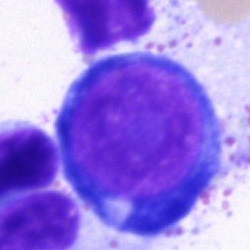
Morphological class = proerythroblast.